Bone marrow aspirate smear:
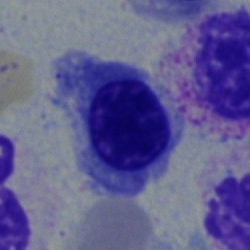 A normoblast.